40× objective, oil immersion. Bone marrow smear:
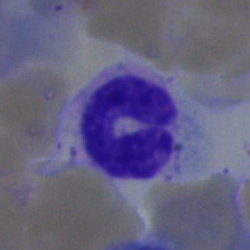

{"cell_type": "stab cell", "lineage": "myeloid"}